250×250. Bone marrow smear: 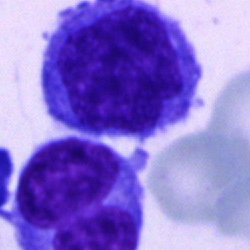
Cell = blast.